Cell of interest centered in the field; bone marrow aspirate smear: 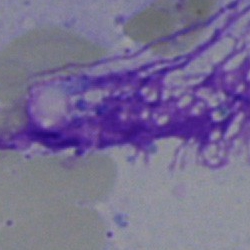 Specimen: bone marrow smear.
Cell: artifact.